Bone marrow smear — 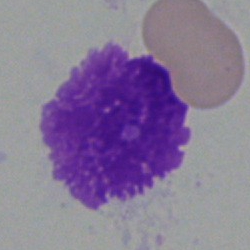Cell at the center identified as an artefact.